250×250 px. Bone marrow aspirate smear. MGG-stained: 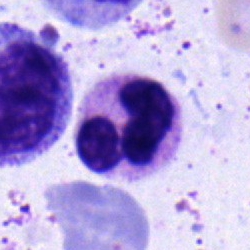
Neutrophil (segmented).